Bone marrow aspirate smear — 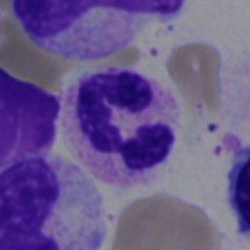

The cell shown is a neutrophil (segmented).